Peripheral blood film. Cell of interest centered in the field.
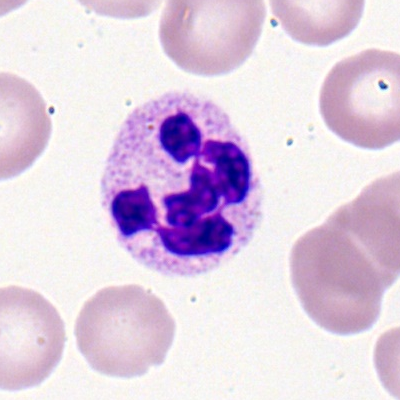The morphological class is segmented neutrophil.